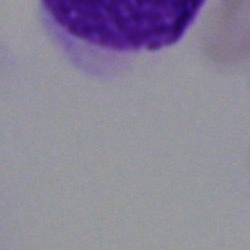
Q: What is shown here?
A: An artifact.